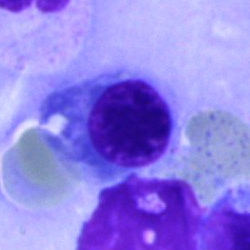

Q: Identify the cell.
A: Erythroblast.